Bone marrow smear: 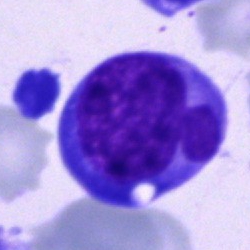Specimen: bone marrow aspirate smear.
Cell type: blast cell.